Bone marrow aspirate smear
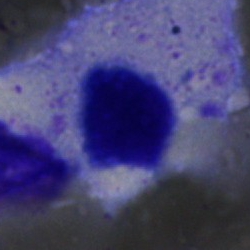Classification = artefact.